Peripheral blood smear — 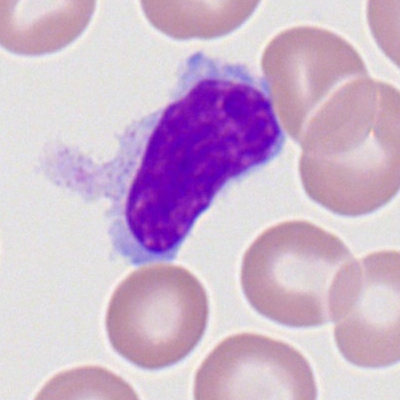

Q: Identify the cell.
A: This is a typical lymphocyte.